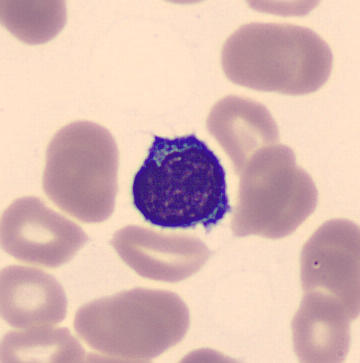 Specimen: peripheral blood film.
Cell type: lymphocyte.